Bone marrow smear — 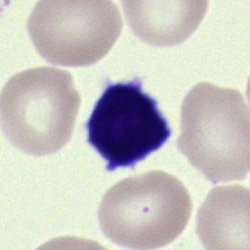

Cell type — lymphocyte.